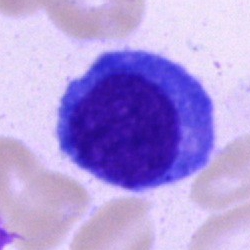

Impression — plasma cell.